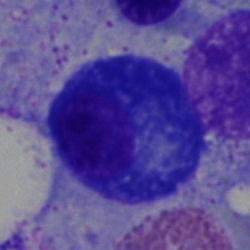 Morphological class — plasmacyte.